Bone marrow smear
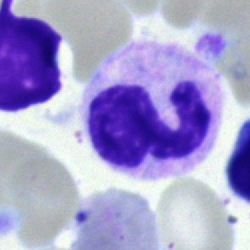 Specimen: bone marrow smear.
Cell type: polymorphonuclear neutrophil.
Lineage: myeloid.